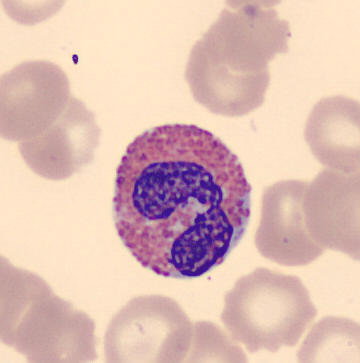
Identified as an eosinophil.